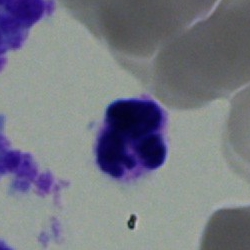 Cell type: polymorphonuclear neutrophil.